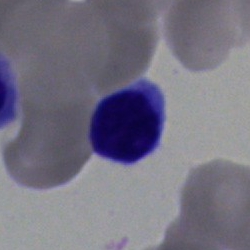 A lymphocyte on a bone marrow smear.